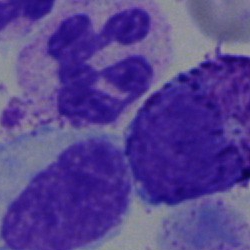Specimen: bone marrow aspirate smear.
Morphological class: segmented neutrophil.
Lineage: myeloid.